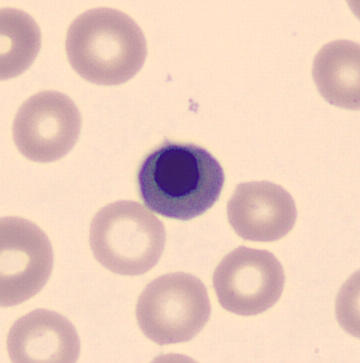 Specimen: peripheral blood film.
Cell type: normoblast.
Lineage: erythroid.